Pappenheim-stained. 40× objective, oil immersion. Bone marrow smear.
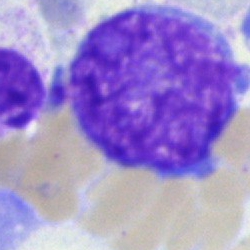

Impression → blast.